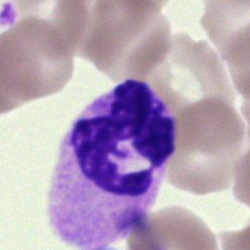

Morphological class = segmented neutrophil.